Bone marrow aspirate smear · 250×250:
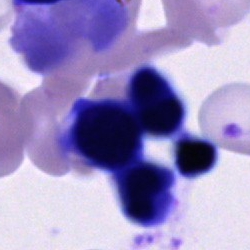

Unidentifiable cell.